Bone marrow smear: 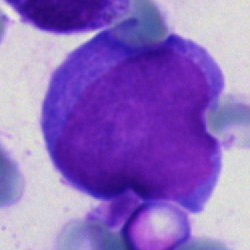 Q: What is the morphological classification of this cell?
A: A blast cell.